40× objective, oil immersion. Bone marrow smear. Field centered on one cell: 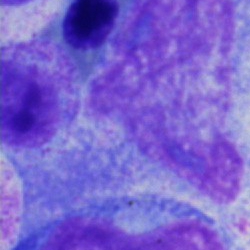
Morphology — artifact.